Bone marrow smear.
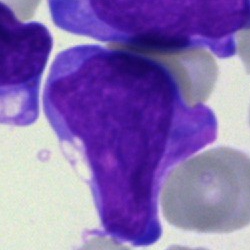
Impression — blast.